Bone marrow aspirate smear — 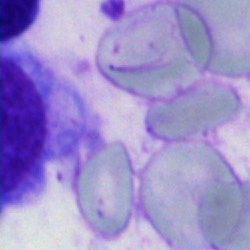 Q: What is shown here?
A: An artifact.